Bone marrow aspirate smear — 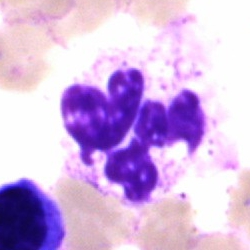 Q: What type of cell is this?
A: A segmented neutrophil.